Brightfield microscopy, 40× oil immersion; bone marrow smear:
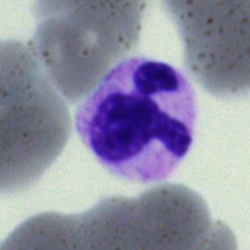Morphology → polymorphonuclear neutrophil.